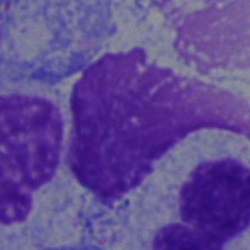 Q: What is shown here?
A: An artifact.